Bone marrow aspirate smear
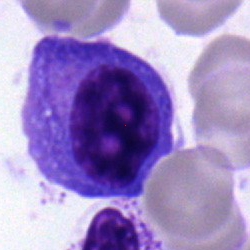 Morphological class: plasmacyte.